Bone marrow smear: 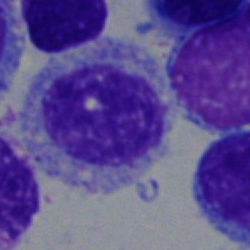

The cell shown is a myelocyte.